Bone marrow aspirate smear:
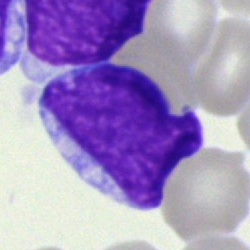 This is a blast.